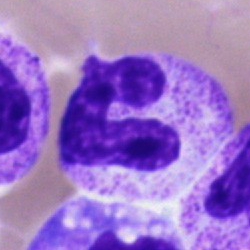Morphological class: stab cell.